Bone marrow aspirate smear — 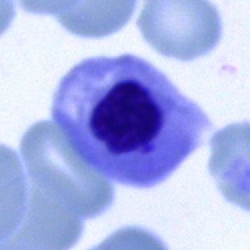 Showing a nucleated red cell.